Bone marrow aspirate smear:
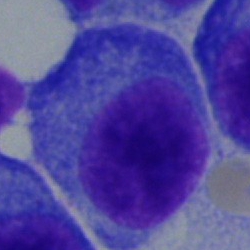Showing a plasmacyte.